Peripheral blood film · Romanowsky stain — 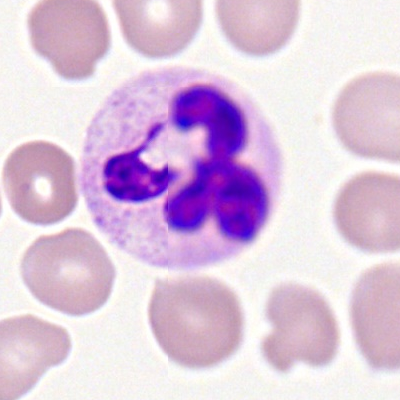

Segmented neutrophil.